Bone marrow aspirate smear; May-Grünwald-Giemsa stain: 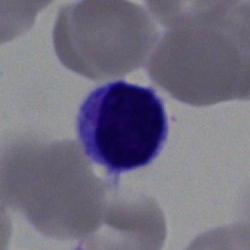 Q: What is the morphological classification of this cell?
A: A lymphocyte.